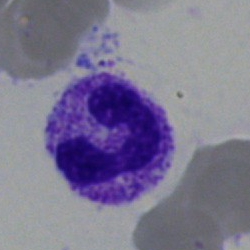

A neutrophil (segmented).